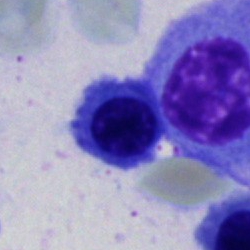

Erythroblast.